Bone marrow aspirate smear
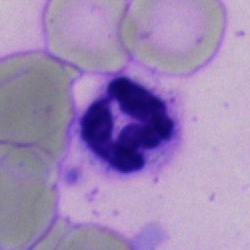

Showing a neutrophil (segmented).